Bone marrow aspirate smear — 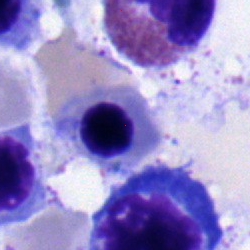

Q: What is the morphological classification of this cell?
A: This is a nucleated red cell.